Peripheral blood smear — 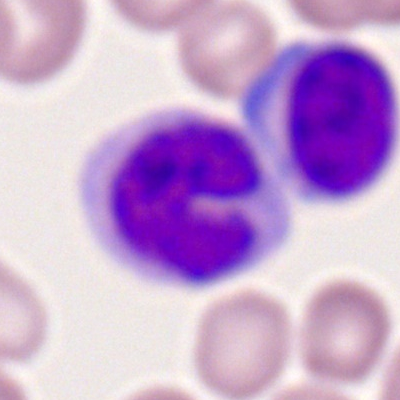
This is a monocyte.